Bone marrow aspirate smear; Pappenheim-stained — 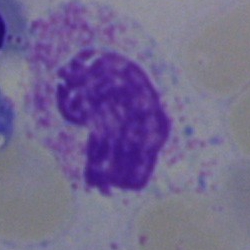

Q: What is the morphological classification of this cell?
A: This is a metamyelocyte.